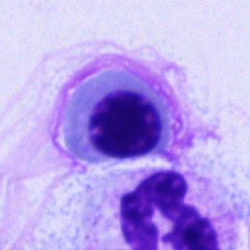

The morphological class is nucleated red blood cell.